Bone marrow aspirate smear
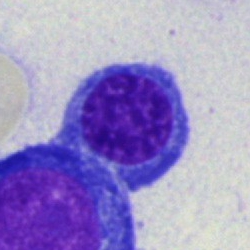Cell: erythroblast.